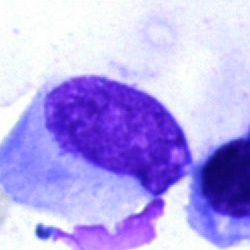Q: What is shown here?
A: Artifact.